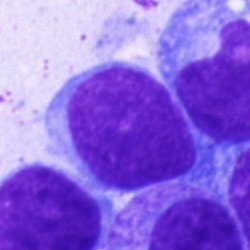Specimen: bone marrow aspirate smear.
Morphological class: blast.